Bone marrow smear — 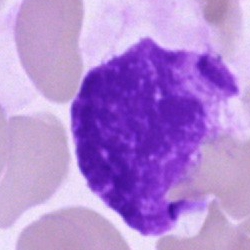

Cell at the center identified as an artefact.